Bone marrow smear: 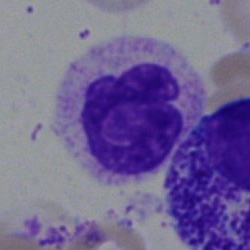

This is a neutrophil (segmented).